250×250. Bone marrow aspirate smear.
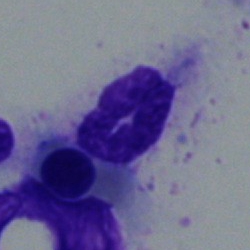
A polymorphonuclear neutrophil.